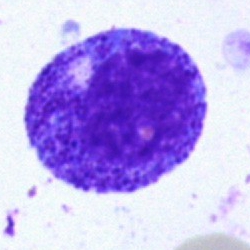Cell — promyelocyte.